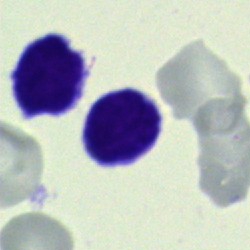Lymphocyte.